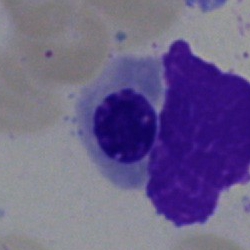 This is a normoblast.